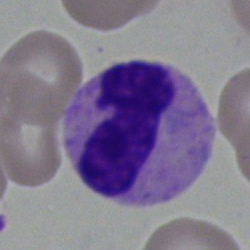{"cell_type": "neutrophil (band)"}